Bone marrow aspirate smear — 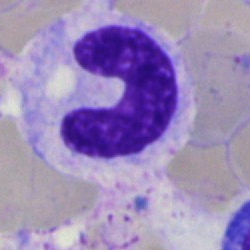 A stab cell.